Field centered on one cell · bone marrow aspirate smear:
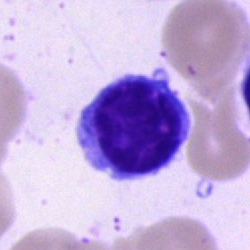

Morphology — lymphocyte.